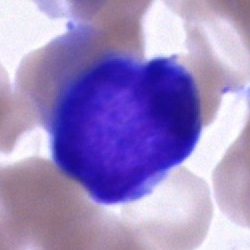

Specimen: bone marrow smear.
Cell type: blast cell.